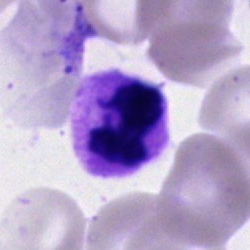
Q: Identify the cell.
A: It is a neutrophil (segmented).